Single-cell crop; 250×250 px; bone marrow aspirate smear — 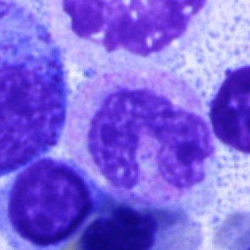
Impression — segmented neutrophil.